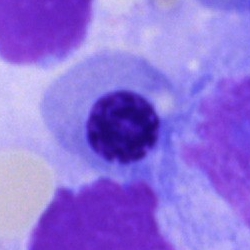Classification: normoblast.